Bone marrow smear: 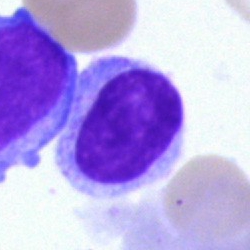

The morphological class is lymphocyte.